Bone marrow smear — 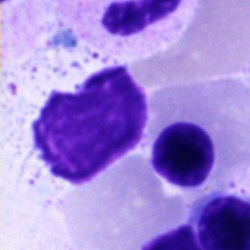

Cell = artefact.